Bone marrow aspirate smear — 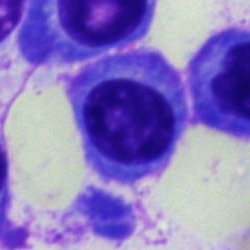Cell type: plasmacyte.